Brightfield microscopy, 40× oil immersion · bone marrow aspirate smear:
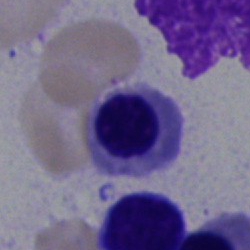 Cell type: nucleated red cell.